Bone marrow smear. Image size 250×250. Pappenheim-stained: 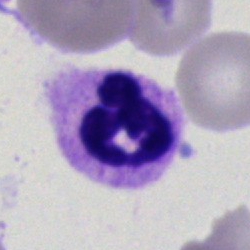
Morphology consistent with a polymorphonuclear neutrophil.